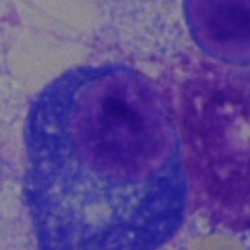

Q: What type of cell is this?
A: A plasma cell.